Single-cell crop · bone marrow smear · image size 250×250:
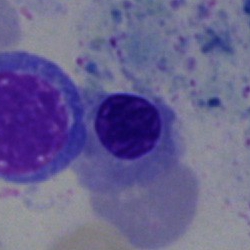

Cell = nucleated red blood cell.